Brightfield microscopy, 40× oil immersion; 250×250; bone marrow aspirate smear:
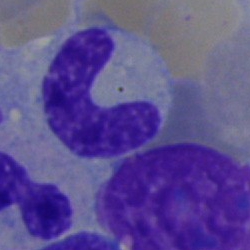 Morphological class = neutrophil (band).